Bone marrow aspirate smear: 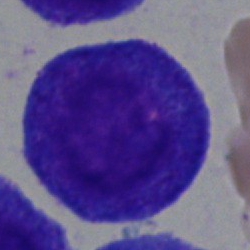

Q: Identify the cell.
A: A promyelocyte.